Bone marrow aspirate smear: 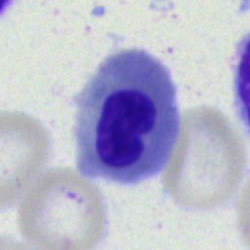
This is a normoblast.